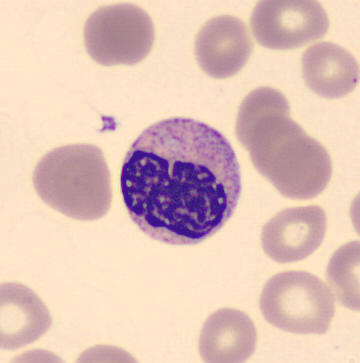

A metamyelocyte on a peripheral blood smear.